250 by 250 pixels; brightfield, 40× oil-immersion objective; bone marrow smear: 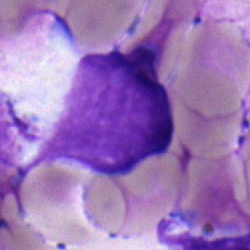This is a lymphocyte.